Bone marrow aspirate smear · brightfield microscopy, 40× oil immersion
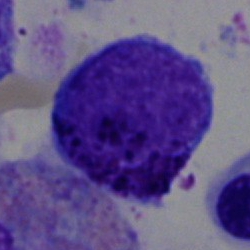

A basophilic granulocyte.